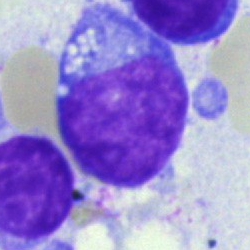 Q: Identify the cell.
A: It is a blast.